100× objective, oil immersion; peripheral blood smear: 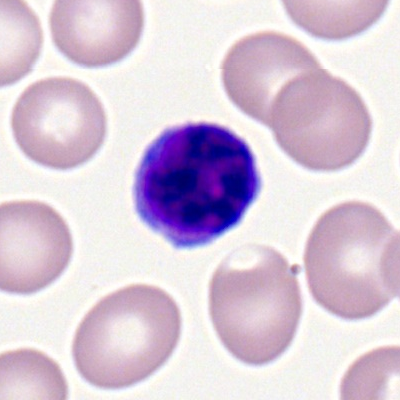

Q: What cell is this?
A: It is a typical lymphocyte.